Bone marrow aspirate smear
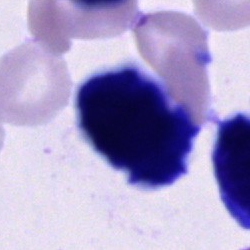
An unidentifiable cell.